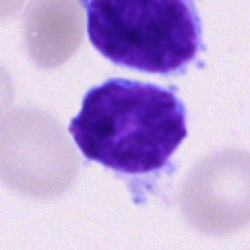Q: Which cell type is shown here?
A: Lymphocyte.